Cell of interest centered in the field · May-Grünwald-Giemsa/Pappenheim stain · bone marrow smear — 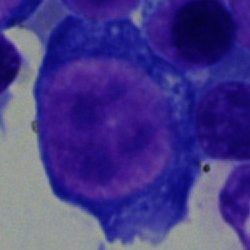
Showing a pronormoblast.